Bone marrow aspirate smear:
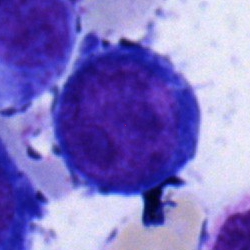 The cell shown is a pronormoblast.